Bone marrow smear.
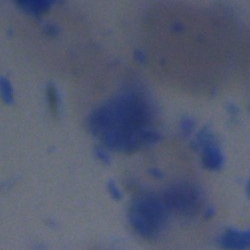

Q: What is shown here?
A: This is an artefact.